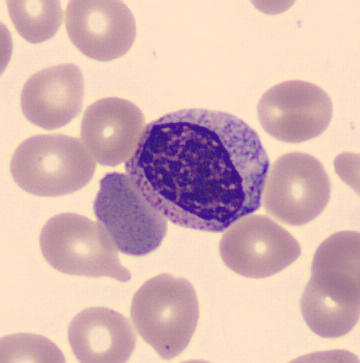 {"cell_type": "myelocyte"}